Peripheral blood film
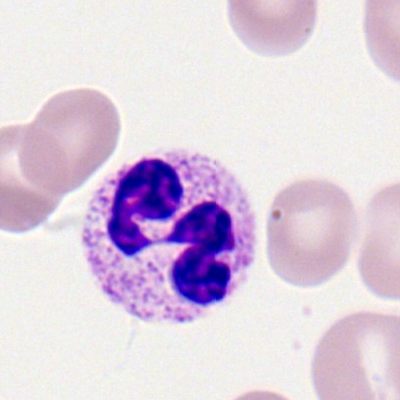Morphology consistent with a polymorphonuclear neutrophil.